Peripheral blood film:
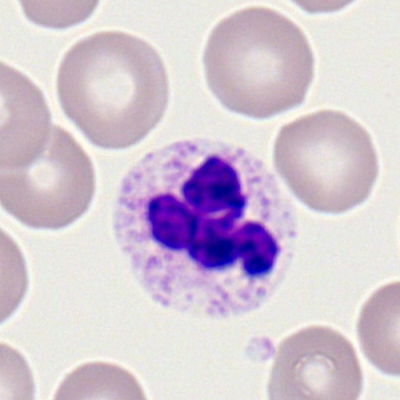 A polymorphonuclear neutrophil.